Bone marrow smear. Field centered on one cell
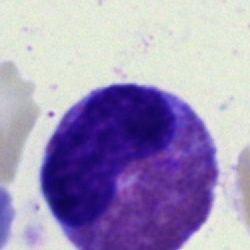 Morphology consistent with an eosinophil.